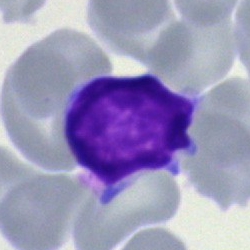
Morphological class — lymphocyte.